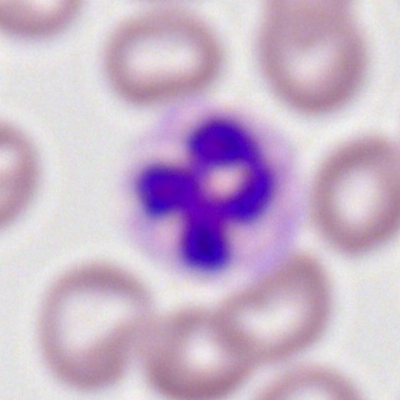 This is a segmented neutrophil.